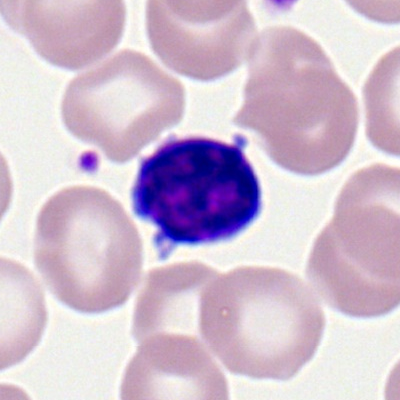
Impression → lymphocyte.